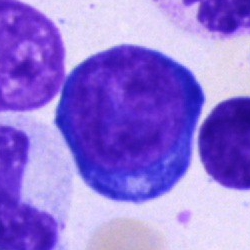
Morphological class = proerythroblast.